Bone marrow smear:
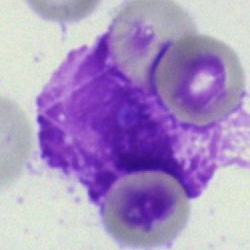
Morphology — artefact.